Bone marrow aspirate smear
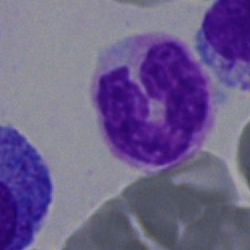The cell shown is a neutrophil (segmented).